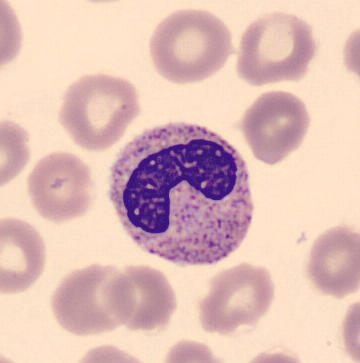Q: What cell is this?
A: A stab cell.